Bone marrow smear; MGG-stained
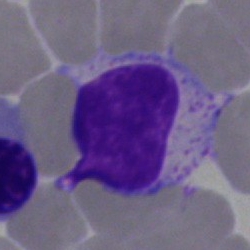

Q: Which cell type is shown here?
A: This is a lymphocyte.